Bone marrow aspirate smear
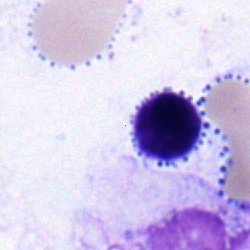
Morphological class = lymphocyte.